Bone marrow smear · May-Grünwald-Giemsa stain: 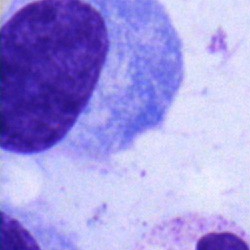
A plasma cell.